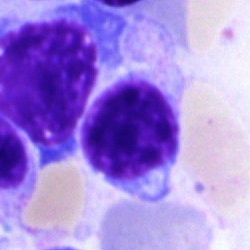
Q: Which cell type is shown here?
A: A lymphocyte.